Bone marrow aspirate smear: 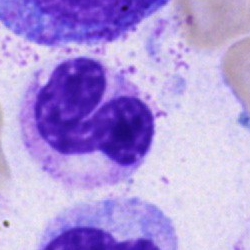Classification: polymorphonuclear neutrophil.